Peripheral blood film:
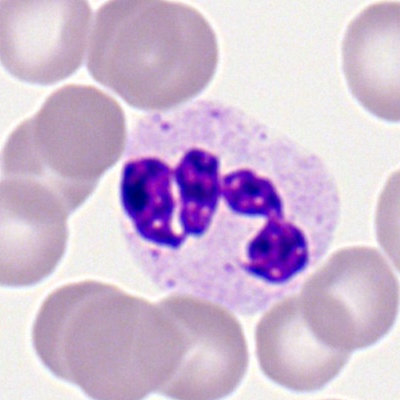 Cell at the center identified as a segmented neutrophil.